Image size 250×250 · bone marrow smear · 40× objective, oil immersion — 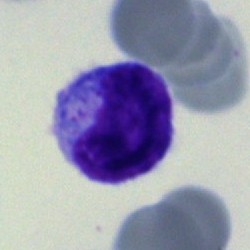

Lymphocyte.